Field centered on one cell. Bone marrow aspirate smear. Pappenheim-stained:
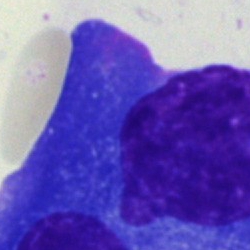Plasma cell.